Bone marrow smear: 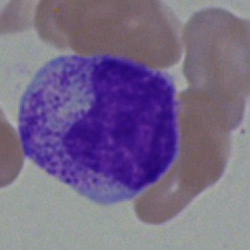 Morphology → myelocyte.